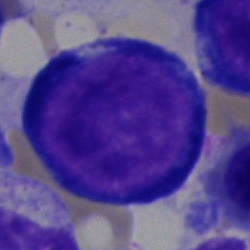
Morphological class: pronormoblast.